Peripheral blood film · 400 by 400 pixels:
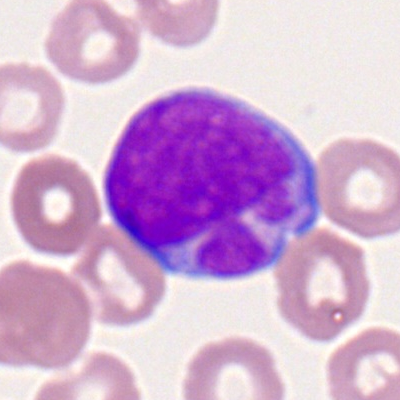 Morphological class = myeloblast.